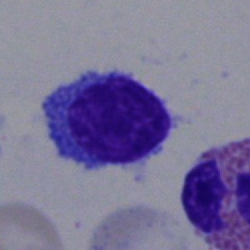
Impression → lymphocyte.